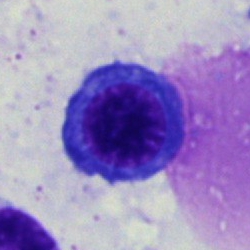
A nucleated red blood cell.